Bone marrow smear
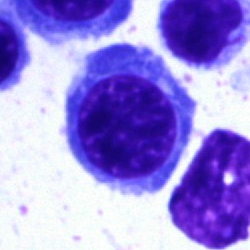 Morphology consistent with a normoblast.